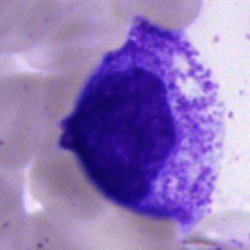Specimen: bone marrow aspirate smear.
Cell type: promyelocyte.
Lineage: myeloid.